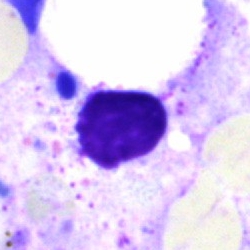Artefact.